250×250 px. Bone marrow aspirate smear.
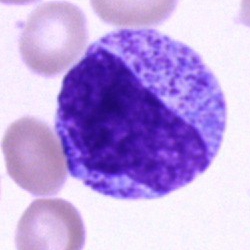
Morphology — promyelocyte.